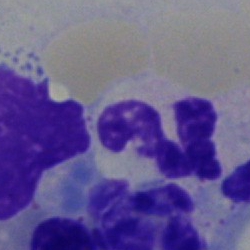Impression — neutrophil (segmented).